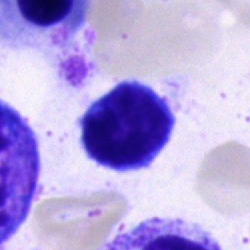
Specimen: bone marrow smear.
Classification: lymphocyte.